Peripheral blood smear: 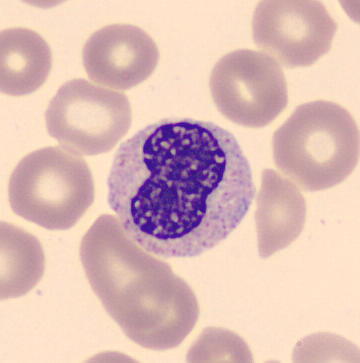Q: What type of cell is this?
A: A metamyelocyte.